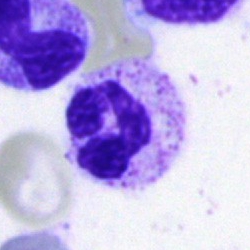This is a neutrophil (segmented).